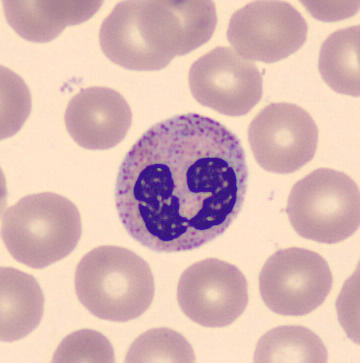{"cell_type": "neutrophil (segmented)", "lineage": "myeloid"}

Acquisition: Peripheral blood smear.